Bone marrow aspirate smear. MGG-stained. Image size 250×250:
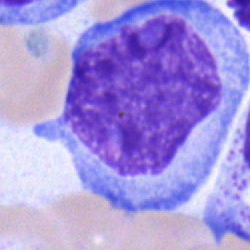 {"cell_type": "blast"}